250×250 px; bone marrow smear — 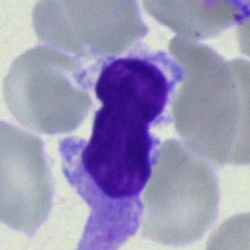 Morphological class — lymphocyte.